Peripheral blood film — 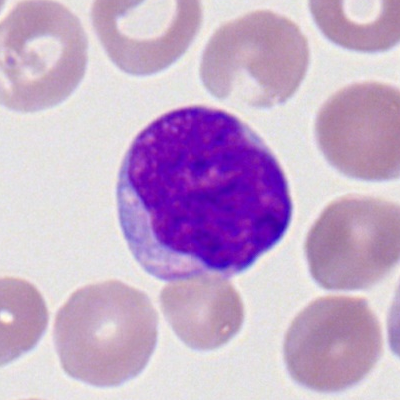
Q: What type of cell is this?
A: Myeloid blast.